Field centered on one cell · bone marrow smear — 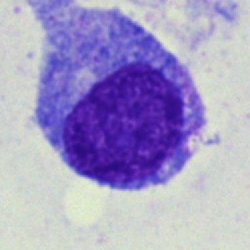 Impression — progranulocyte.